Bone marrow smear
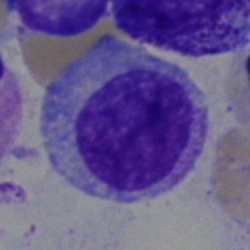
Morphology consistent with a metamyelocyte.